Bone marrow aspirate smear. 40× oil immersion:
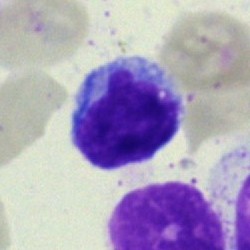

Specimen: bone marrow smear.
Cell type: lymphocyte.
Lineage: lymphoid.